Bone marrow smear · May-Grünwald-Giemsa stain.
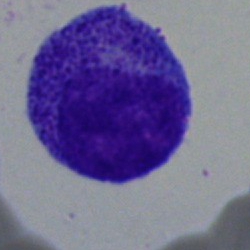 Morphological class — promyelocyte.